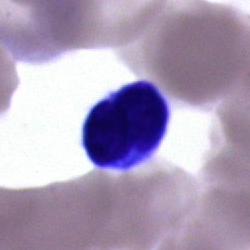Impression → lymphocyte.